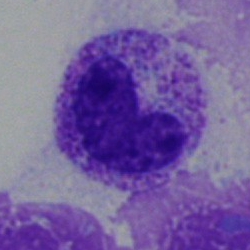Specimen: bone marrow smear.
Cell type: band neutrophil.
Lineage: myeloid.